Bone marrow smear. Cropped around one cell
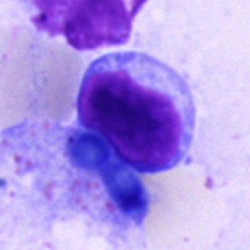A lymphocyte.